Brightfield, 40× oil-immersion objective; bone marrow aspirate smear
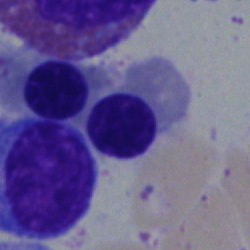 Q: What cell is this?
A: It is a normoblast.